Bone marrow smear; brightfield microscopy, 40× oil immersion; May-Grünwald-Giemsa stain:
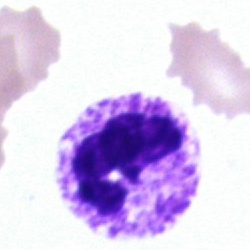
Polymorphonuclear neutrophil.